250×250. Bone marrow aspirate smear. Cell of interest centered in the field
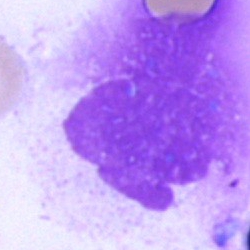Showing an artifact.